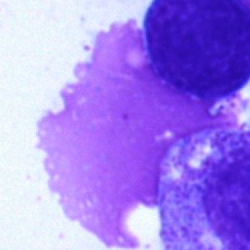 Bone marrow smear showing an artifact.